Bone marrow smear · MGG-stained: 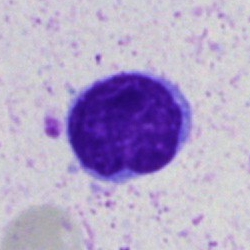The cell shown is a lymphocyte.